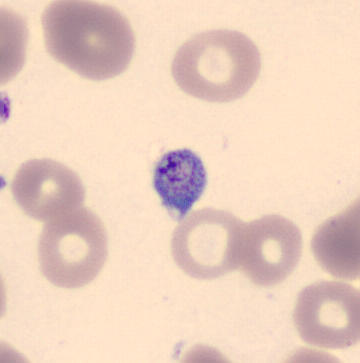Peripheral blood smear. Impression — platelet.